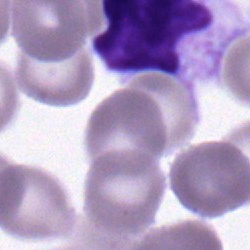Cell = lymphocyte.